Peripheral blood film · cropped around one cell:
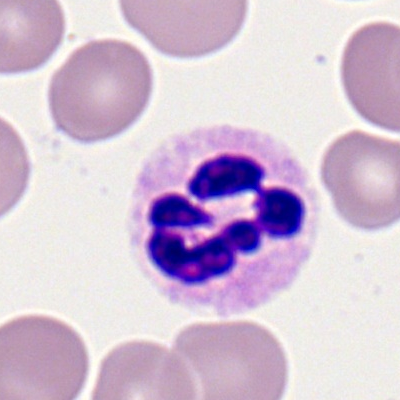Specimen: peripheral blood film.
Cell: polymorphonuclear neutrophil.